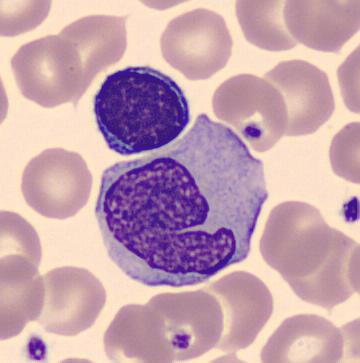{"cell_type": "monocyte", "lineage": "myeloid"}

Peripheral blood smear.